Bone marrow smear
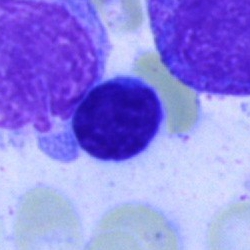
Morphology — lymphocyte.